Cropped around one cell; bone marrow aspirate smear — 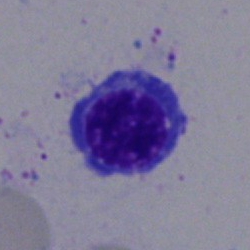

The cell shown is an erythroblast.